Bone marrow aspirate smear: 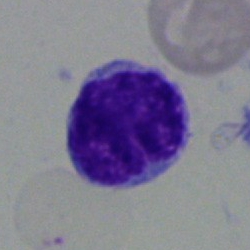Impression → lymphocyte.